Brightfield microscopy, 40× oil immersion. Bone marrow aspirate smear:
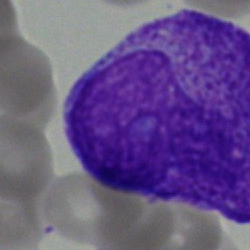Showing a blast.